Cell of interest centered in the field · bone marrow smear — 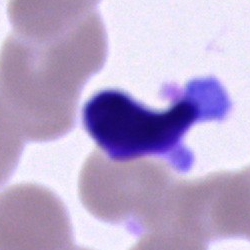

An unidentifiable cell.